Bone marrow aspirate smear:
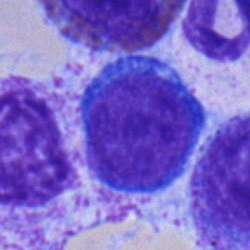 Q: Identify the cell.
A: Lymphocyte.